Cropped around one cell; May-Grünwald-Giemsa stain; bone marrow smear — 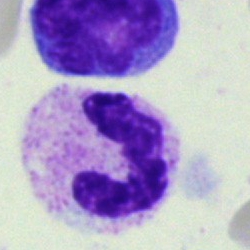
Q: What is shown here?
A: It is a neutrophil (segmented).